Bone marrow smear. 250 by 250 pixels. MGG-stained: 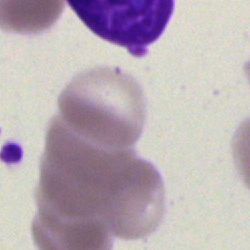 Specimen: bone marrow aspirate smear.
Classification: artefact.